250 by 250 pixels · bone marrow smear.
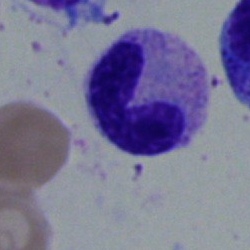Specimen: bone marrow smear.
Cell type: band neutrophil.
Lineage: myeloid.